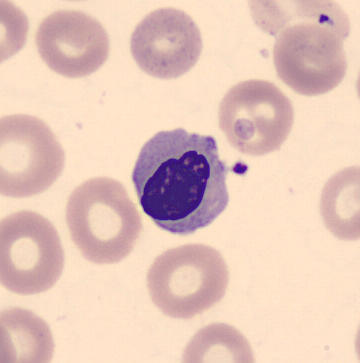
Q: What cell is this?
A: It is an erythroblast. Acquisition: Peripheral blood smear. CellaVision DM96 digital cell image.